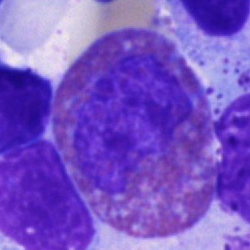 The morphological class is eosinophil.